Field centered on one cell · bone marrow smear · 250 by 250 pixels.
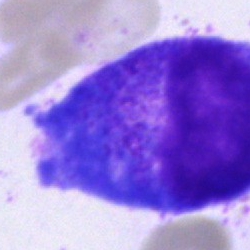

Cell at the center identified as a progranulocyte.